Single-cell crop. May-Grünwald-Giemsa/Pappenheim stain. Bone marrow smear.
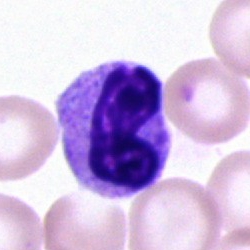{"cell_type": "neutrophil (band)"}